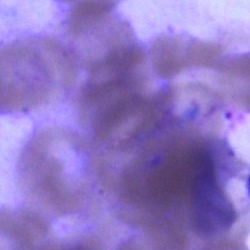Cell: artifact.